Bone marrow smear — 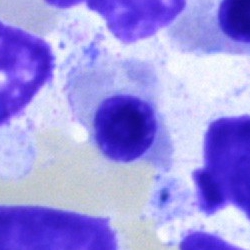

Cell: erythroblast.